Peripheral blood film — 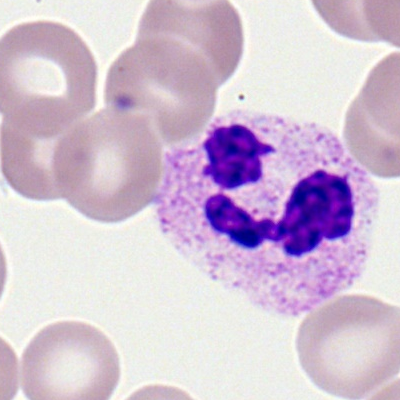{"cell_type": "segmented neutrophil"}